Cropped around one cell. Bone marrow aspirate smear:
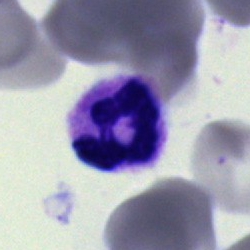 Specimen: bone marrow aspirate smear.
Cell type: polymorphonuclear neutrophil.
Lineage: myeloid.